Bone marrow aspirate smear:
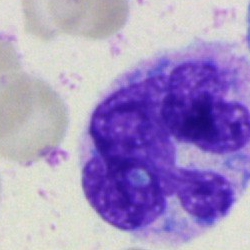

A monocyte.